Bone marrow aspirate smear
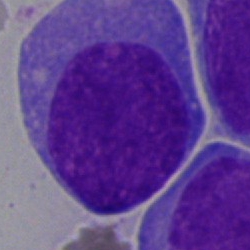 A blast.